Bone marrow smear; brightfield, 40× oil-immersion objective; 250×250
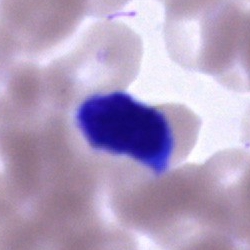Lymphocyte.